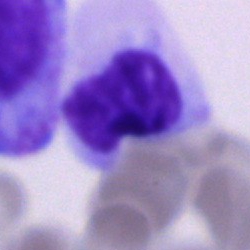 Specimen: bone marrow smear.
Classification: unidentifiable cell.